250×250; bone marrow smear; May-Grünwald-Giemsa stain: 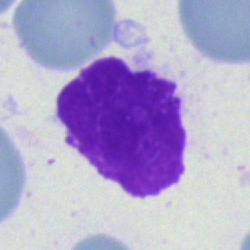Morphology → artefact.